Bone marrow aspirate smear; 250×250: 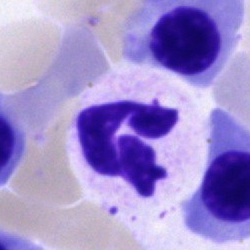

Showing a polymorphonuclear neutrophil.